Peripheral blood film:
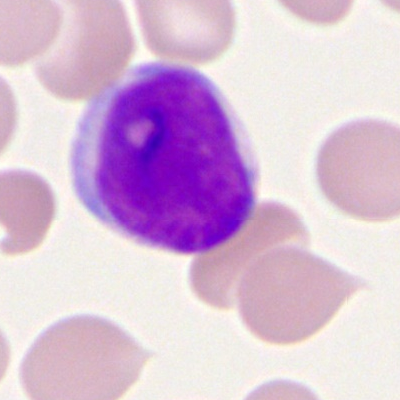
Cell type — myeloblast.